Bone marrow smear.
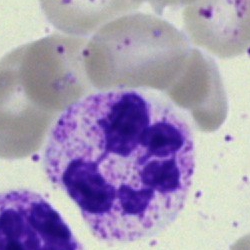 Morphology → segmented neutrophil.